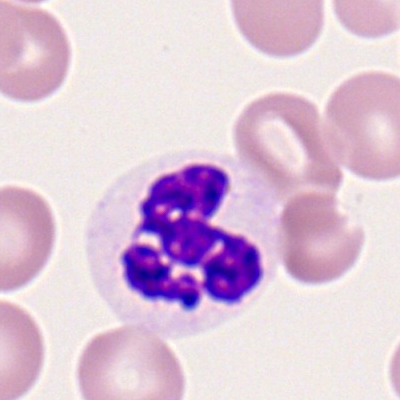The cell shown is a polymorphonuclear neutrophil.